Bone marrow aspirate smear · 250×250 px · brightfield, 40× oil-immersion objective — 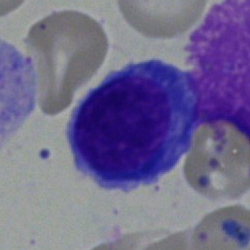
Q: Identify the cell.
A: This is a normoblast.